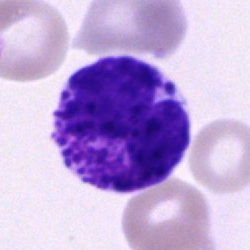
{"cell_type": "basophil", "lineage": "myeloid"}